Peripheral blood film: 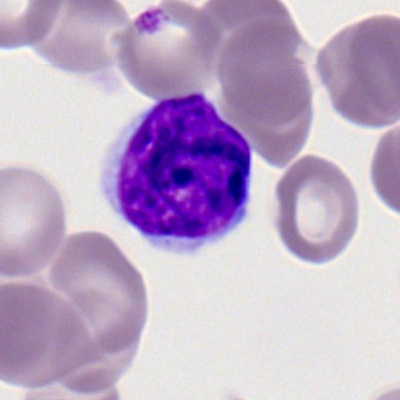

Morphology consistent with a typical lymphocyte.